Bone marrow smear. 250×250:
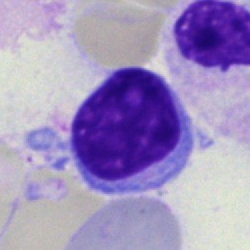Impression — lymphocyte.